250 by 250 pixels · 40× objective, oil immersion · bone marrow smear
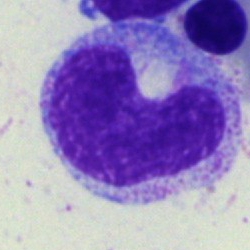

Morphology → progranulocyte.